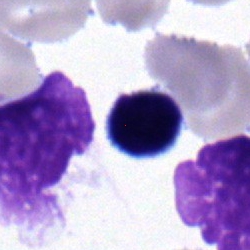
Bone marrow smear showing a lymphocyte.